Bone marrow aspirate smear. Pappenheim-stained:
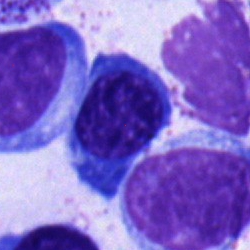

Morphology consistent with a nucleated red cell.